Bone marrow smear. MGG-stained: 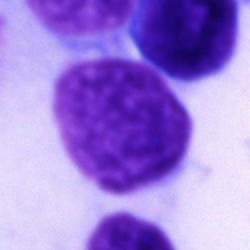 Impression — unidentifiable cell.